Bone marrow smear.
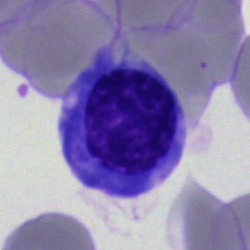
Cell type = normoblast.